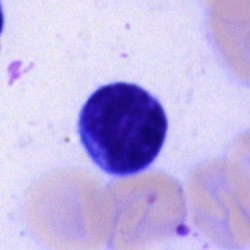
{"cell_type": "lymphocyte", "lineage": "lymphoid"}